250×250 · bone marrow smear · Pappenheim-stained:
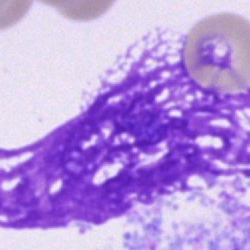The cell shown is an artefact.